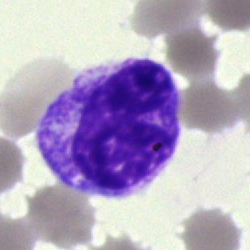Q: Identify the cell.
A: It is a neutrophil (band).